Peripheral blood smear — 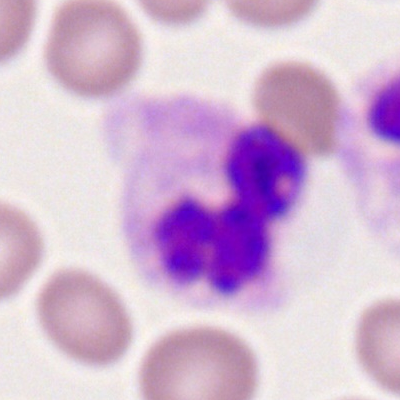

A polymorphonuclear neutrophil.